Bone marrow aspirate smear. Single-cell crop: 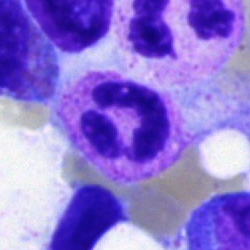 Morphological class = segmented neutrophil.